Bone marrow aspirate smear — 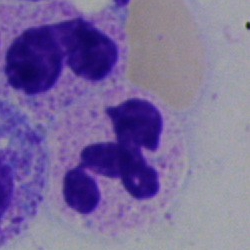 The cell shown is a neutrophil (segmented).